Cell of interest centered in the field · bone marrow smear · brightfield, 40× oil-immersion objective.
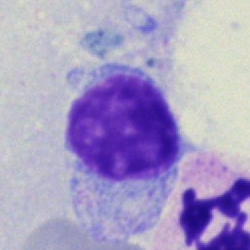

Specimen: bone marrow smear.
Morphological class: artefact.